Bone marrow aspirate smear — 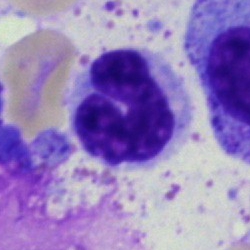Specimen: bone marrow smear.
Morphological class: stab cell.